Bone marrow smear.
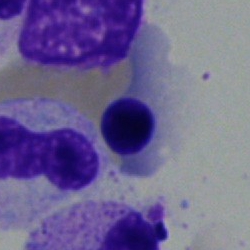Cell — erythroblast.